Bone marrow aspirate smear — 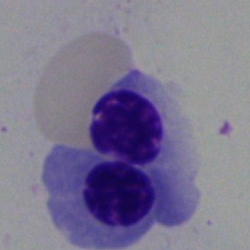 The cell type is nucleated red cell.